MGG-stained · bone marrow smear:
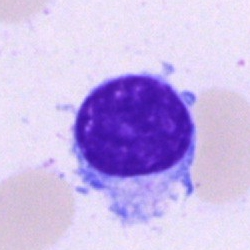 Q: Identify the cell.
A: It is a lymphocyte.